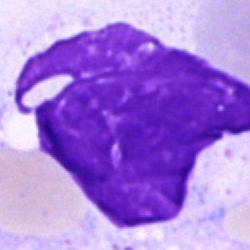Bone marrow smear showing an artifact.